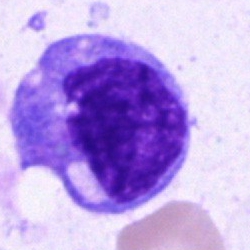 Q: What is shown here?
A: It is a monocyte.